Bone marrow smear: 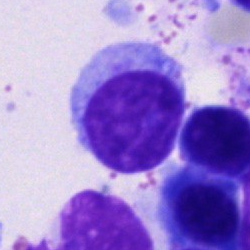

Cell type = lymphocyte.